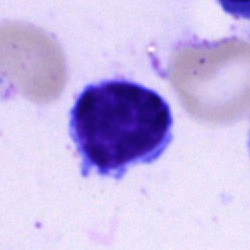

Specimen: bone marrow smear.
Cell: lymphocyte.
Lineage: lymphoid.